Bone marrow aspirate smear
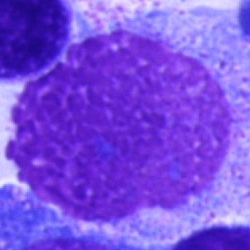
An artefact.